250×250 px; bone marrow smear.
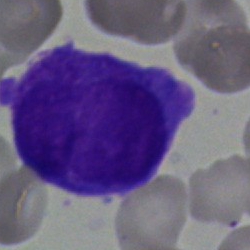Specimen: bone marrow smear.
Cell type: blast.